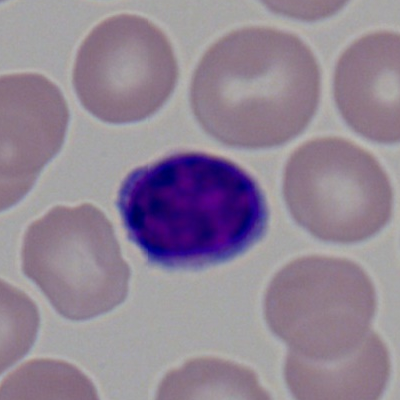
A typical lymphocyte on a peripheral blood smear.